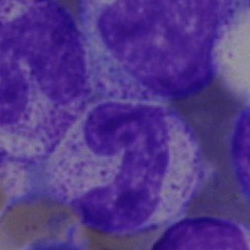Stab cell.